250 by 250 pixels. Bone marrow smear. Cropped around one cell: 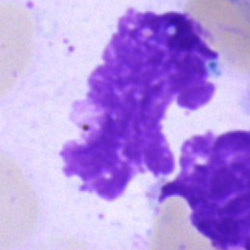
Impression → artifact.